Bone marrow aspirate smear:
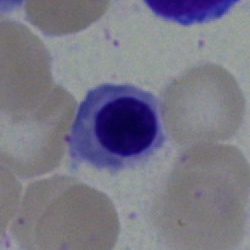 Q: What cell is this?
A: This is a nucleated red blood cell.